Bone marrow aspirate smear: 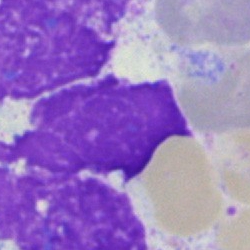
Cell type = artefact.